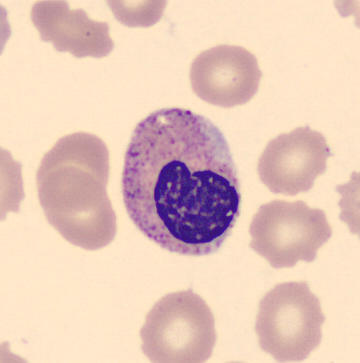 Specimen: peripheral blood smear.
Classification: metamyelocyte.